Bone marrow aspirate smear; 250 by 250 pixels
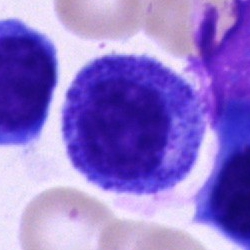Cell — progranulocyte.